Bone marrow smear
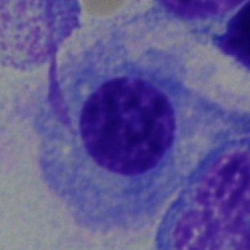Q: What type of cell is this?
A: A plasma cell.